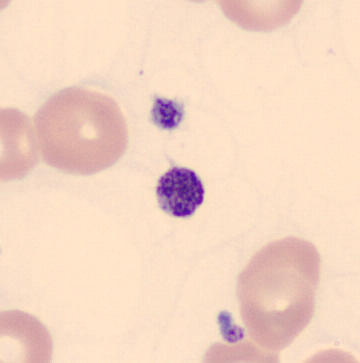Preparation: CellaVision DM96 digital cell image · peripheral blood smear · 360×363.

Classification — thrombocyte.